Single-cell crop. Peripheral blood smear.
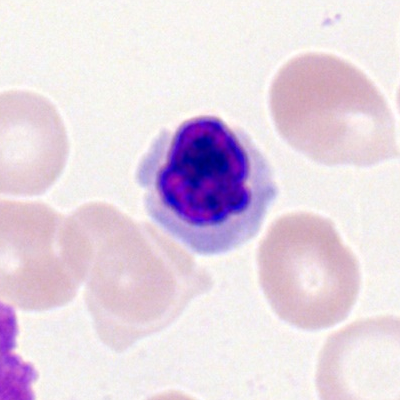
Showing a nucleated red blood cell.